250×250 · bone marrow aspirate smear
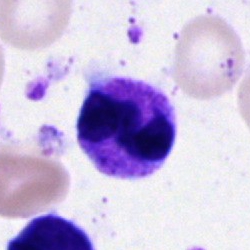
Morphology — segmented neutrophil.